Bone marrow smear.
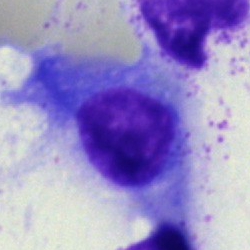 The cell shown is a plasmacyte.